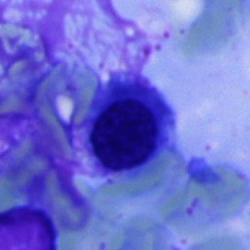

Showing a nucleated red cell.